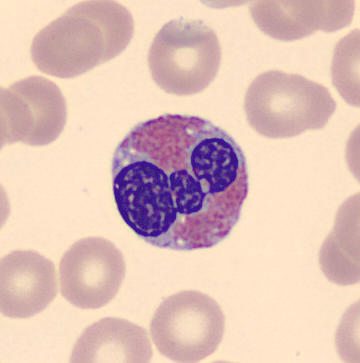Peripheral blood film · CellaVision DM96 digital cell image · May Grünwald-Giemsa stain.

Q: What cell is this?
A: It is an eosinophilic granulocyte.